Bone marrow aspirate smear — 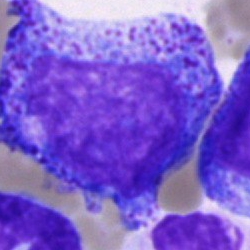Specimen: bone marrow aspirate smear.
Morphological class: progranulocyte.